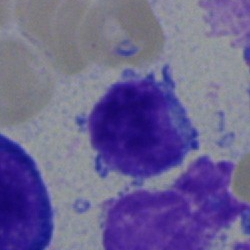Cell: lymphocyte.